Peripheral blood film: 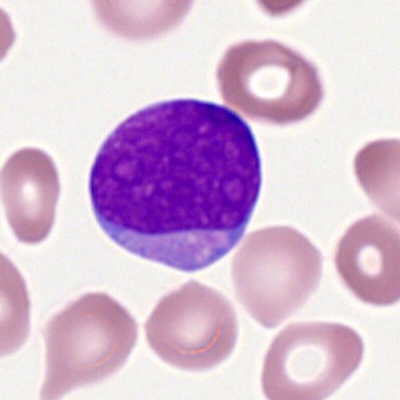

Q: Which cell type is shown here?
A: This is a myeloblast.